Bone marrow smear. Single-cell crop
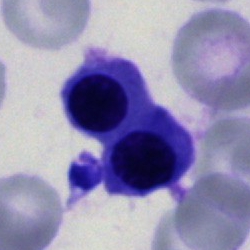 This is a nucleated red blood cell.